Bone marrow smear; single-cell crop; MGG-stained.
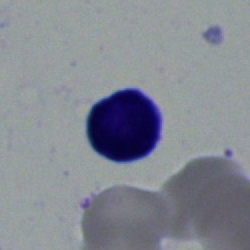Showing a lymphocyte.